Bone marrow smear
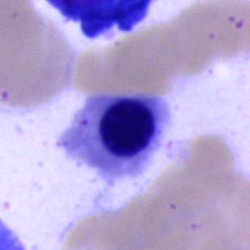
Cell type = nucleated red cell.